Bone marrow smear:
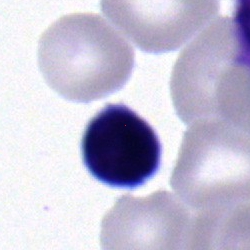

Morphology consistent with a lymphocyte.